Cell of interest centered in the field. Bone marrow aspirate smear
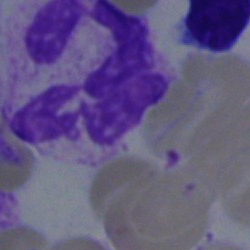
Q: What is the morphological classification of this cell?
A: Neutrophil (segmented).